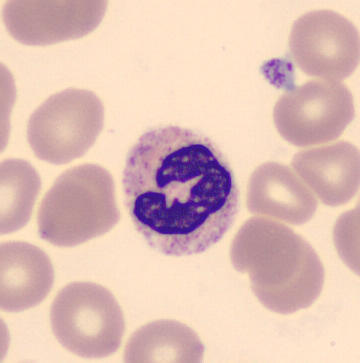 Impression — segmented neutrophil.
Image: 360×363 px · peripheral blood smear.